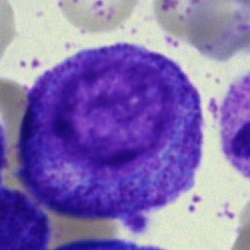 The cell type is progranulocyte.